May-Grünwald-Giemsa stain; bone marrow smear:
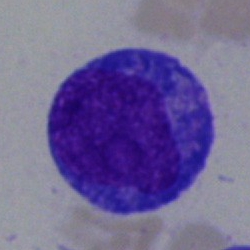 The cell shown is a blast.